MGG-stained · bone marrow aspirate smear
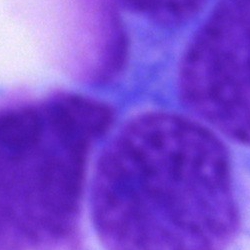
Q: What type of cell is this?
A: An unidentifiable cell.